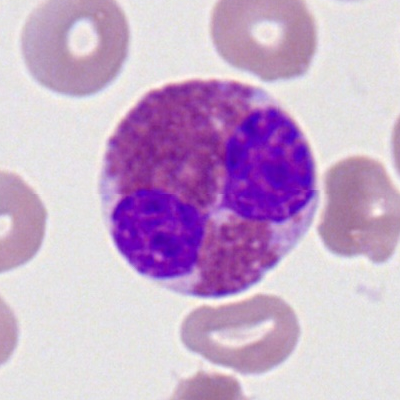Morphological class — eosinophilic granulocyte.